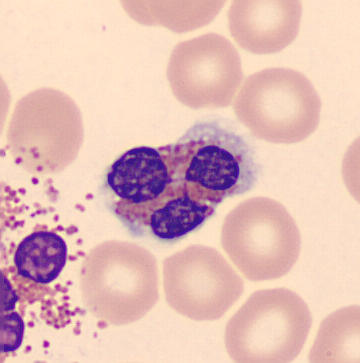 The morphological class is eosinophil.
Image: Peripheral blood film.